40× objective, oil immersion; bone marrow aspirate smear; cropped around one cell
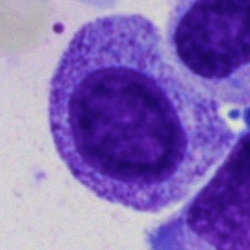
Q: What is shown here?
A: A myelocyte.